250×250 px · bone marrow aspirate smear · single-cell crop:
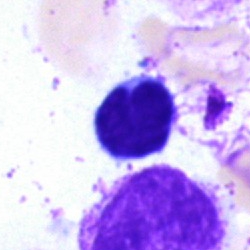

Specimen: bone marrow smear.
Classification: lymphocyte.
Lineage: lymphoid.